Bone marrow aspirate smear. Cell of interest centered in the field
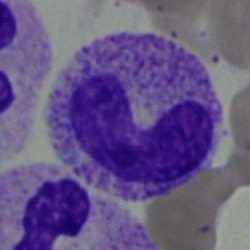Cell type — neutrophil (band).